Image size 250×250; bone marrow smear; single-cell crop: 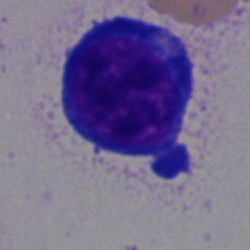 This is a pronormoblast.